Bone marrow smear. Cell of interest centered in the field. Brightfield microscopy, 40× oil immersion
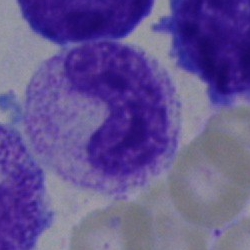

{"cell_type": "band-form neutrophil"}